Bone marrow aspirate smear
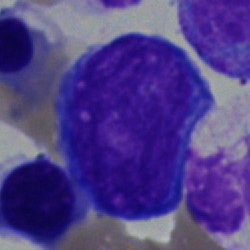
Morphology consistent with a pronormoblast.